Bone marrow aspirate smear
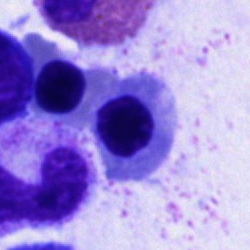
Specimen: bone marrow aspirate smear.
Morphological class: erythroblast.
Lineage: erythroid.